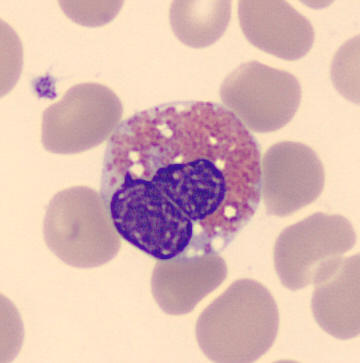Q: What is the morphological classification of this cell?
A: Eosinophil.

Cell of interest centered in the field. Peripheral blood film.